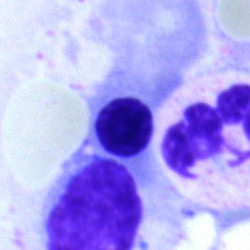
Q: What cell is this?
A: This is a nucleated red blood cell.